Peripheral blood film: 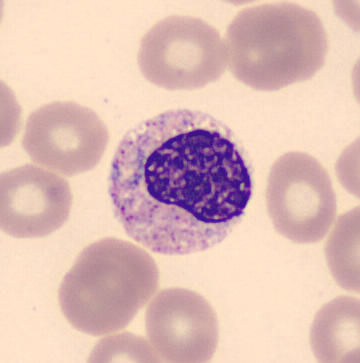 Specimen: peripheral blood film.
Cell: metamyelocyte.
Lineage: myeloid.